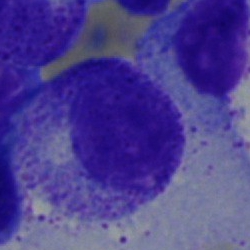
The cell is myelocyte.